Bone marrow aspirate smear. Single-cell crop
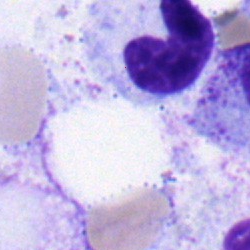The classification is band neutrophil.